Bone marrow aspirate smear:
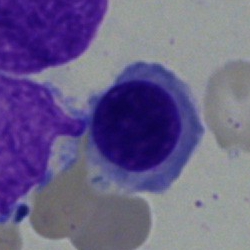Classification: normoblast.